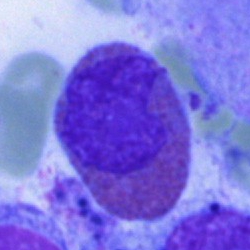The cell is eosinophilic granulocyte.